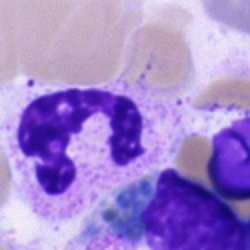

Morphology consistent with a polymorphonuclear neutrophil.